Bone marrow smear: 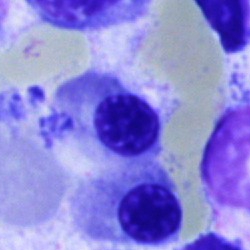

Q: Identify the cell.
A: Nucleated red cell.